Bone marrow smear — 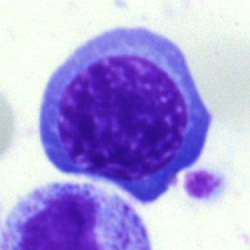The morphological class is erythroblast.